Bone marrow smear.
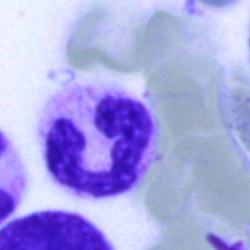The cell type is polymorphonuclear neutrophil.